40× oil immersion; bone marrow aspirate smear — 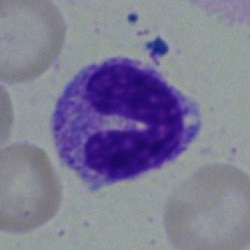 Morphology → band neutrophil.